Peripheral blood smear. Cropped around one cell. Romanowsky stain: 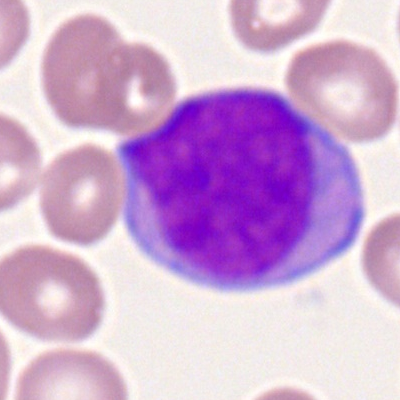{"cell_type": "myeloblast"}